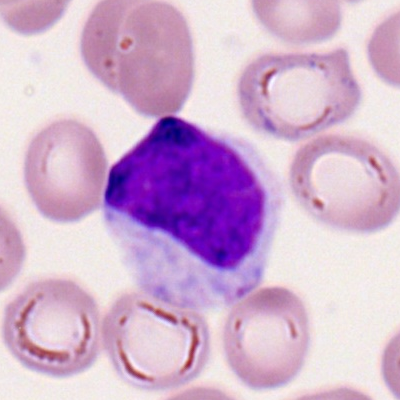

Q: Identify the cell.
A: A lymphocyte.